Bone marrow smear:
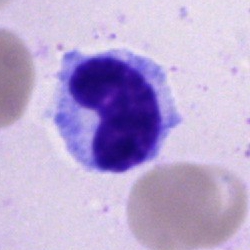
The cell shown is a metamyelocyte.